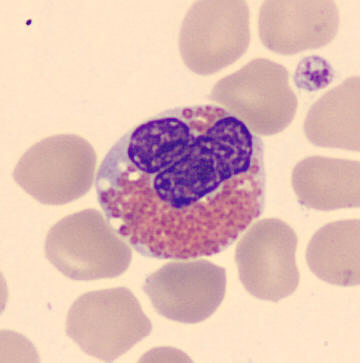Morphology → eosinophilic granulocyte.
Acquisition: CellaVision DM96; peripheral blood smear.